Bone marrow aspirate smear
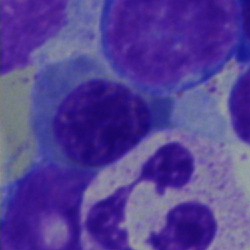Cell type: nucleated red cell.